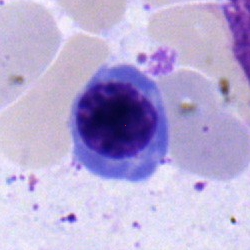 Specimen: bone marrow smear.
Cell: nucleated red cell.